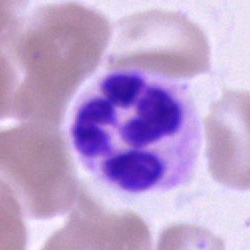
Morphology — segmented neutrophil.